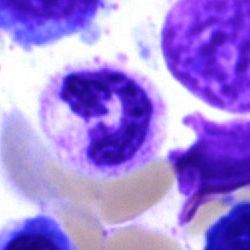Neutrophil (segmented).